250×250; bone marrow aspirate smear: 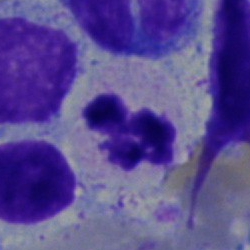Morphological class = polymorphonuclear neutrophil.